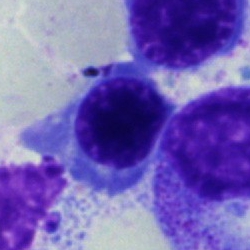
Impression → normoblast.